40× oil immersion; bone marrow smear; May-Grünwald-Giemsa/Pappenheim stain.
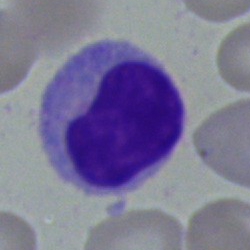Cell type: monocyte.